Bone marrow aspirate smear:
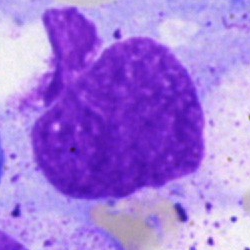

Cell type — artefact.